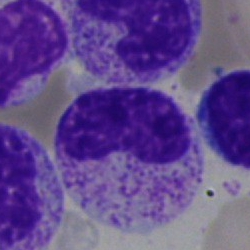

Morphological class = metamyelocyte.